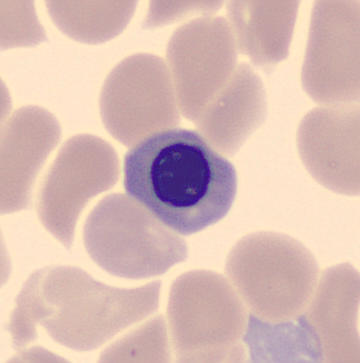
{"cell_type": "erythroblast", "lineage": "erythroid"}